Bone marrow smear. May-Grünwald-Giemsa/Pappenheim stain.
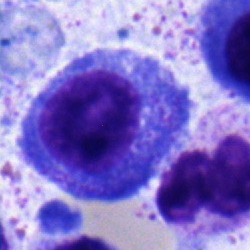
{"cell_type": "progranulocyte", "lineage": "myeloid"}